Bone marrow aspirate smear. MGG-stained
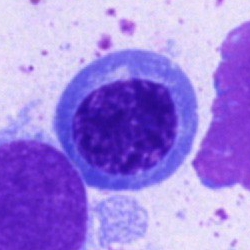 This is a normoblast.